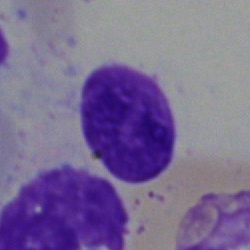Q: Identify the cell.
A: A lymphocyte.